Bone marrow aspirate smear
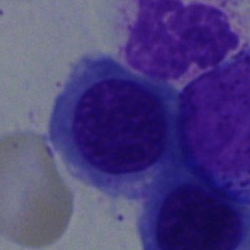The cell shown is a normoblast.